Peripheral blood smear · Romanowsky stain — 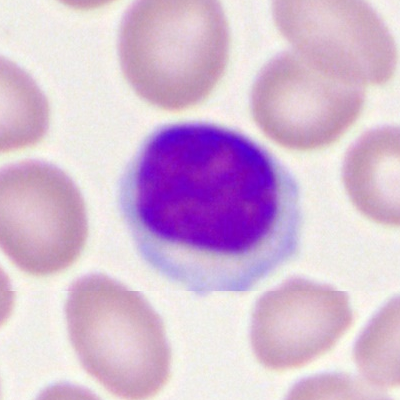 The cell is typical lymphocyte.